Bone marrow aspirate smear. 250 by 250 pixels
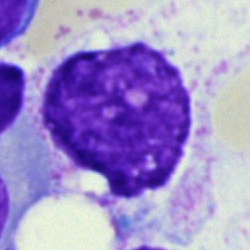 Impression → artefact.